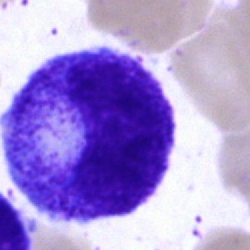

Morphology — promyelocyte.